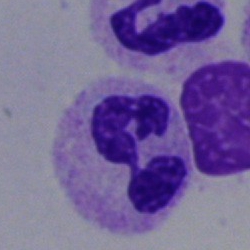
Showing a neutrophil (segmented).